Bone marrow aspirate smear · May-Grünwald-Giemsa stain.
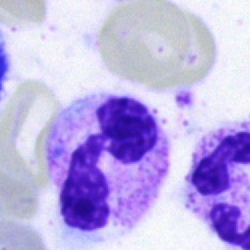Polymorphonuclear neutrophil.